Bone marrow aspirate smear: 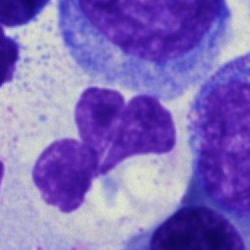
The cell shown is a segmented neutrophil.